May-Grünwald-Giemsa/Pappenheim stain · cropped around one cell · bone marrow smear: 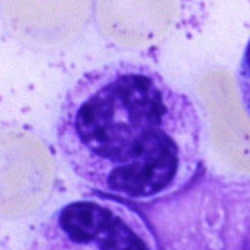 The cell type is segmented neutrophil.